Pappenheim-stained; 40× oil immersion; bone marrow aspirate smear — 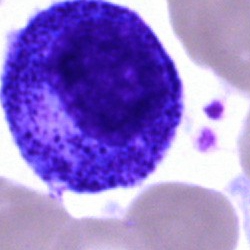 Cell = progranulocyte.